Bone marrow aspirate smear
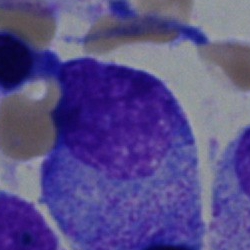
Q: What is shown here?
A: This is a promyelocyte.